Bone marrow smear; field centered on one cell; brightfield microscopy, 40× oil immersion — 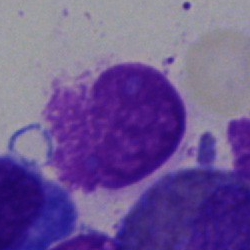

Showing an artifact.